Image size 250×250; brightfield microscopy, 40× oil immersion; bone marrow aspirate smear
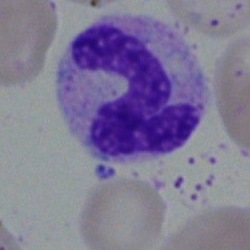 {"cell_type": "band-form neutrophil"}